Bone marrow aspirate smear; 250×250: 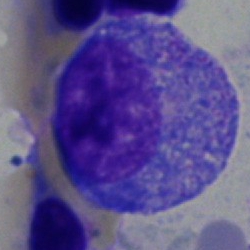

Cell at the center identified as a promyelocyte.